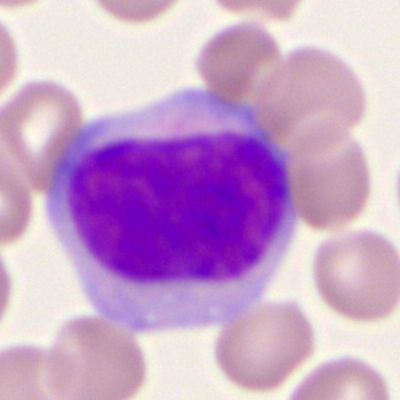
Cell type — myeloid blast.